Bone marrow smear
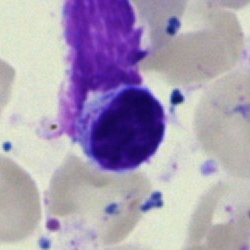 Q: Identify the cell.
A: A lymphocyte.